Peripheral blood film:
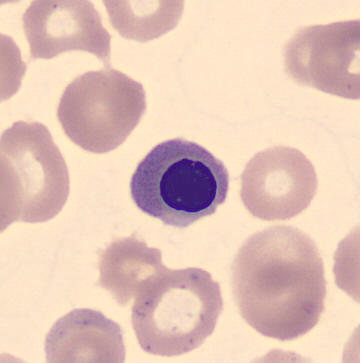
Q: What type of cell is this?
A: It is an erythroblast.